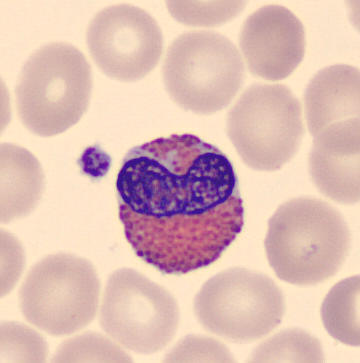
{"cell_type": "eosinophilic granulocyte"}